Brightfield, 40× oil-immersion objective; bone marrow aspirate smear
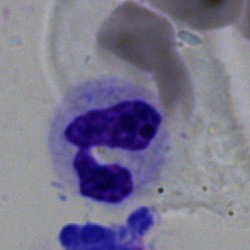

Specimen: bone marrow aspirate smear.
Morphological class: neutrophil (segmented).